Brightfield microscopy, 40× oil immersion · bone marrow smear · field centered on one cell: 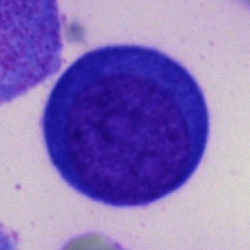 The cell shown is a pronormoblast.